Peripheral blood smear:
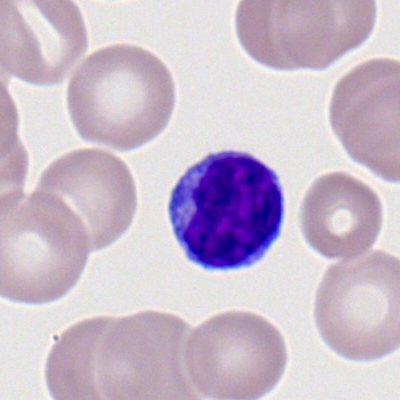

Showing a typical lymphocyte.